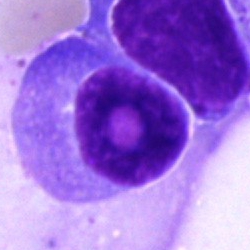
The morphological class is plasma cell.